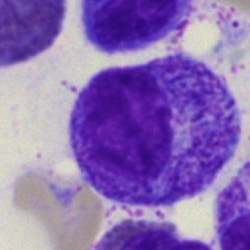 Morphology — promyelocyte.